250×250; 40× objective, oil immersion; bone marrow aspirate smear:
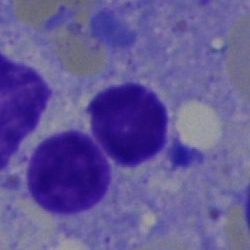
Morphology → artifact.